May-Grünwald-Giemsa/Pappenheim stain; bone marrow smear.
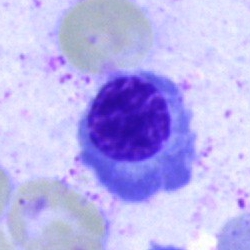

Impression → nucleated red blood cell.